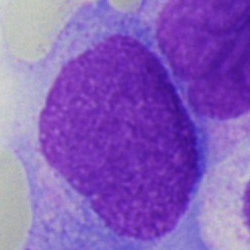

Classification = blast.